Bone marrow aspirate smear · cell of interest centered in the field — 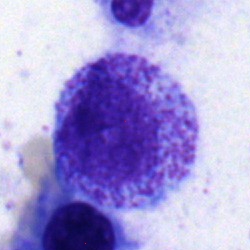 Showing a myelocyte.